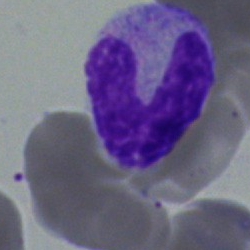
{"cell_type": "band neutrophil", "lineage": "myeloid"}